Cropped around one cell. Bone marrow aspirate smear.
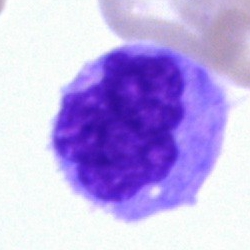
Cell = monocyte.